Bone marrow smear.
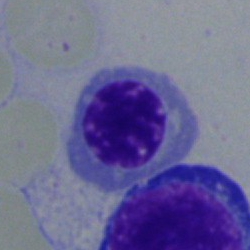Cell type: nucleated red blood cell.